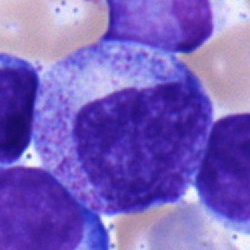

The cell is myelocyte.